Bone marrow aspirate smear
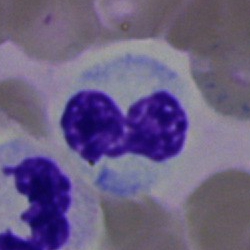

Q: What is shown here?
A: It is a neutrophil (band).